40× oil immersion; 250×250; bone marrow aspirate smear.
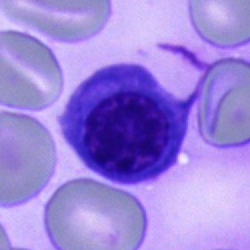Showing a nucleated red blood cell.